Image size 250×250. Cell of interest centered in the field. Bone marrow smear.
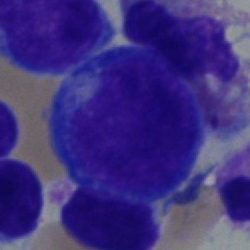Specimen: bone marrow aspirate smear.
Morphological class: blast cell.